Bone marrow aspirate smear.
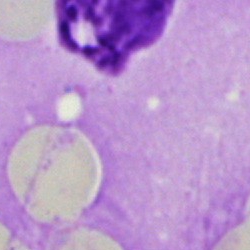

Morphology consistent with an artifact.